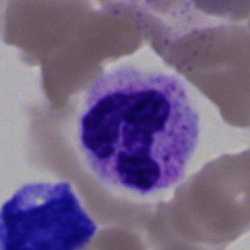

The cell shown is a neutrophil (segmented).